Image size 250×250. Cropped around one cell. Bone marrow aspirate smear — 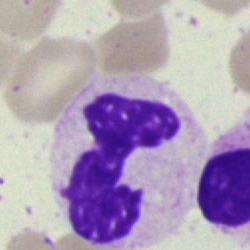Segmented neutrophil.